Bone marrow smear: 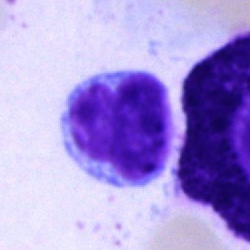Q: Identify the cell.
A: This is a lymphocyte.